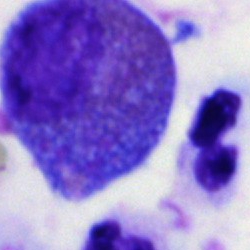

This is an eosinophilic granulocyte.